Bone marrow aspirate smear — 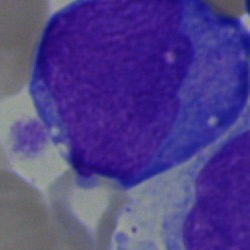 Classification = blast cell.